Bone marrow smear: 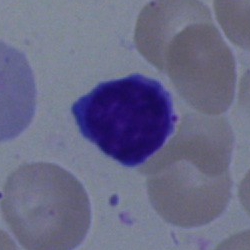 Specimen: bone marrow aspirate smear.
Cell type: lymphocyte.
Lineage: lymphoid.